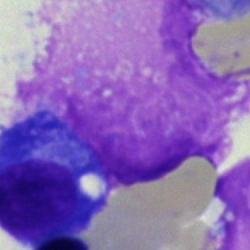
Q: What is shown here?
A: Artifact.